Romanowsky-type stain; cropped around one cell; peripheral blood film: 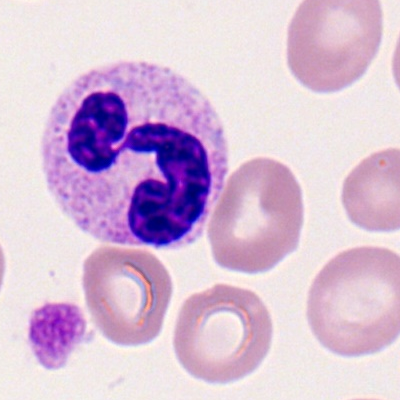 Q: What is shown here?
A: This is a segmented neutrophil.